Bone marrow aspirate smear — 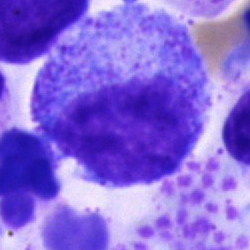
This is a promyelocyte.